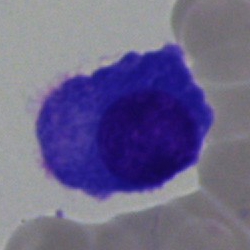
Impression → plasma cell.